May-Grünwald-Giemsa/Pappenheim stain; bone marrow aspirate smear:
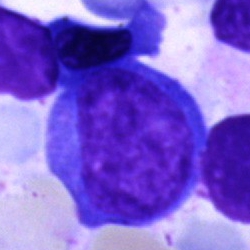Q: What cell is this?
A: It is a blast cell.